Bone marrow smear; 40× oil immersion
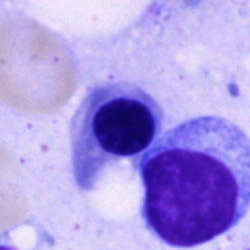 Q: What cell is this?
A: Nucleated red cell.